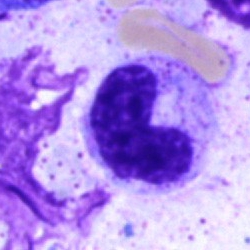
Morphological class — metamyelocyte.